Brightfield, 40× oil-immersion objective; bone marrow aspirate smear — 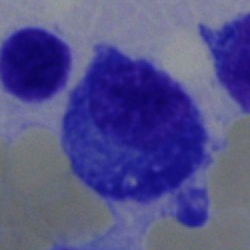This is a plasmacyte.